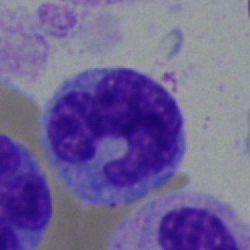

Cell type: monocyte.